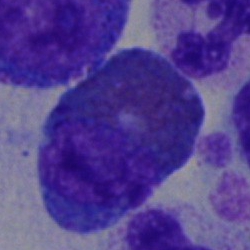Morphology → eosinophilic granulocyte.